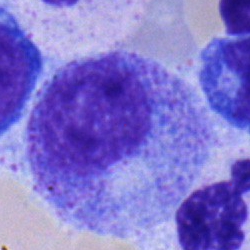

This is a myelocyte.